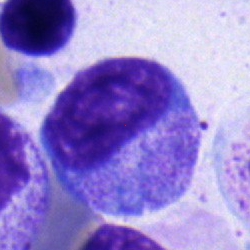
Impression — progranulocyte.